Peripheral blood smear:
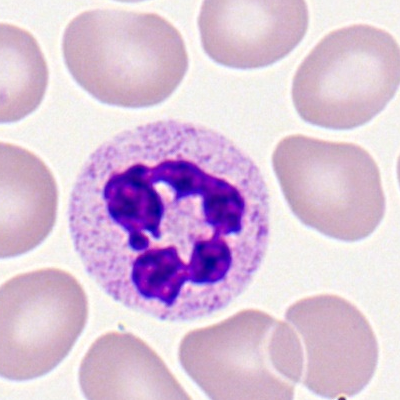 Specimen: peripheral blood film.
Cell type: segmented neutrophil.
Lineage: myeloid.